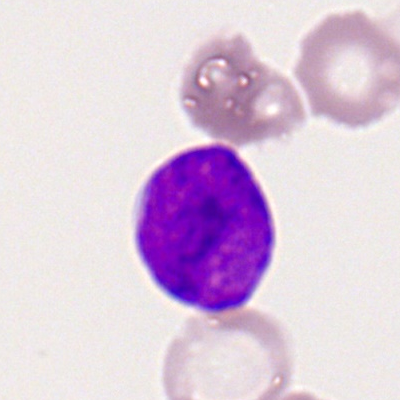
Single-cell crop from a peripheral blood smear: myeloid blast.